Bone marrow smear: 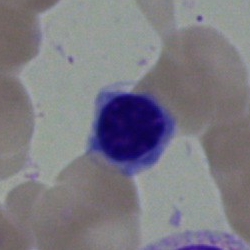 Q: Which cell type is shown here?
A: It is a normoblast.